Bone marrow smear — 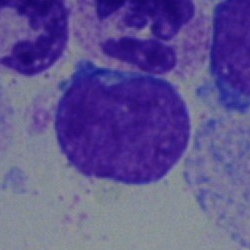

The classification is blast.